Bone marrow smear
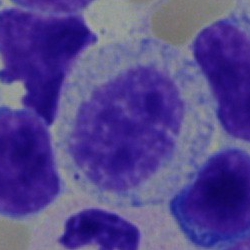

Showing a myelocyte.